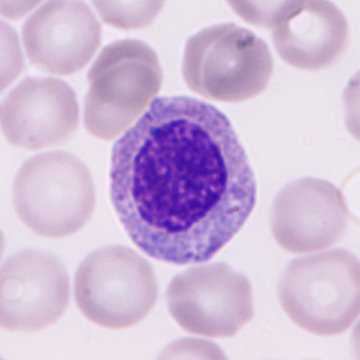

Image: Peripheral blood smear.

Morphology → immature granulocyte (promyelocyte, myelocyte or metamyelocyte).